Bone marrow aspirate smear — 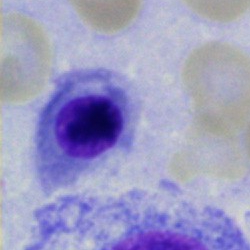Q: Which cell type is shown here?
A: It is a nucleated red cell.